Bone marrow aspirate smear
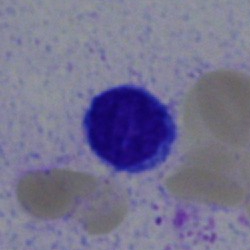
Morphological class: lymphocyte.